Bone marrow aspirate smear: 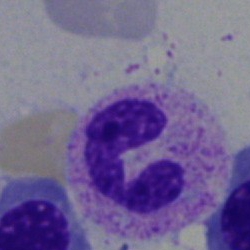
Specimen: bone marrow smear.
Cell: polymorphonuclear neutrophil.
Lineage: myeloid.